Peripheral blood film; 100× oil immersion — 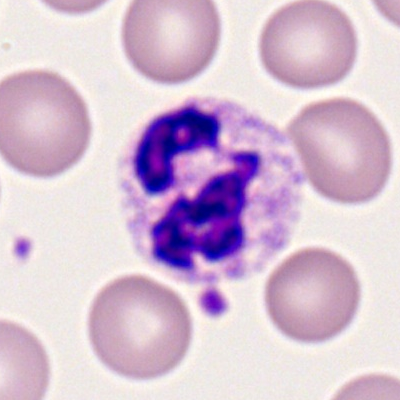

Cell at the center identified as a neutrophil (segmented).